Bone marrow aspirate smear · single-cell crop:
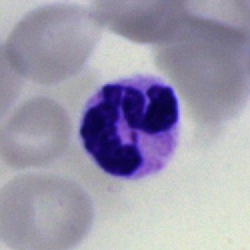 A neutrophil (segmented).